Bone marrow smear — 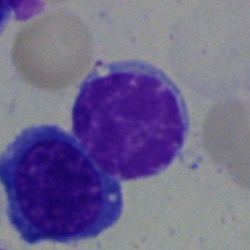This is a lymphocyte.